Pappenheim-stained. Bone marrow smear
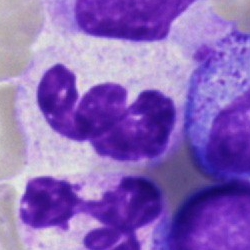

The cell is neutrophil (segmented).